Image size 250×250. May-Grünwald-Giemsa/Pappenheim stain. Bone marrow aspirate smear: 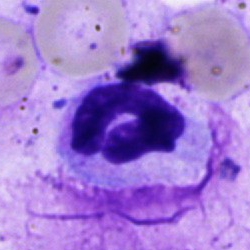 The cell shown is a segmented neutrophil.